Bone marrow aspirate smear.
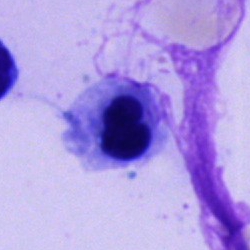Q: What is shown here?
A: Nucleated red blood cell.